Bone marrow smear
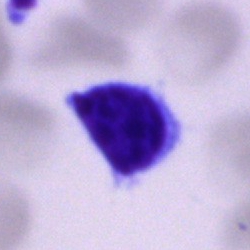Lymphocyte.